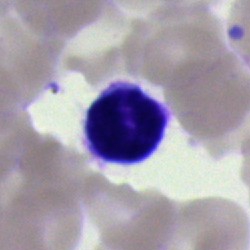
Cell — lymphocyte.